Bone marrow aspirate smear; single-cell crop:
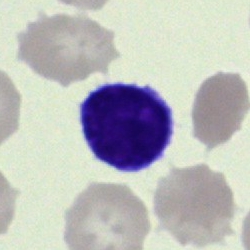

Q: What is shown here?
A: This is a lymphocyte.